250×250. Bone marrow aspirate smear
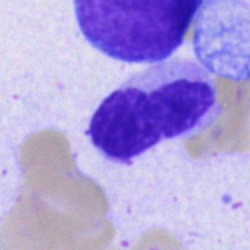

Q: What cell is this?
A: An unidentifiable cell.